Bone marrow smear: 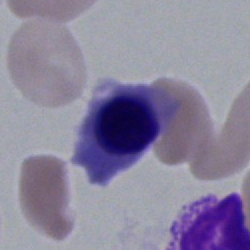 Classification — normoblast.